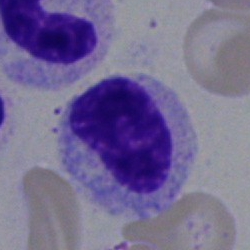
Q: What type of cell is this?
A: Metamyelocyte.